Bone marrow aspirate smear:
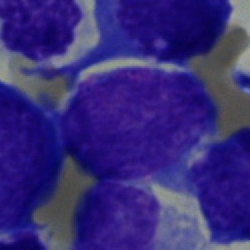Blast cell.